Image size 250×250; bone marrow aspirate smear — 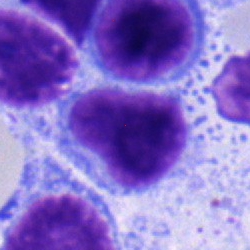Q: Which cell type is shown here?
A: A lymphocyte.